Field centered on one cell. Bone marrow aspirate smear:
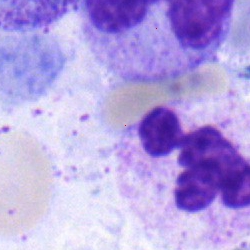A neutrophil (segmented).